Image size 250×250; bone marrow smear; 40× oil immersion:
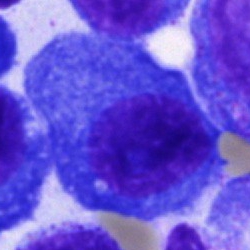 Q: Which cell type is shown here?
A: Plasma cell.